Bone marrow smear · 250×250 px: 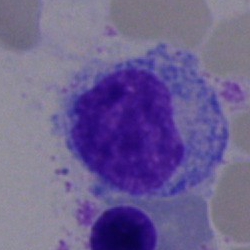Impression → myelocyte.